Bone marrow smear — 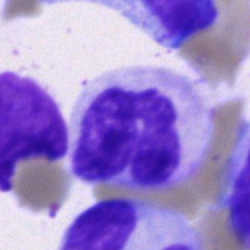

Q: What is shown here?
A: Polymorphonuclear neutrophil.